Brightfield, 100× oil-immersion objective. Peripheral blood film: 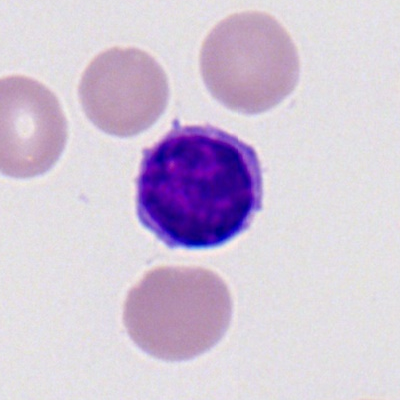

Morphology consistent with a typical lymphocyte.